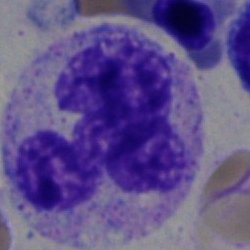 Specimen: bone marrow aspirate smear.
Cell: neutrophil (segmented).
Lineage: myeloid.